Bone marrow smear:
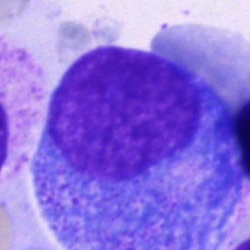

The cell shown is a progranulocyte.